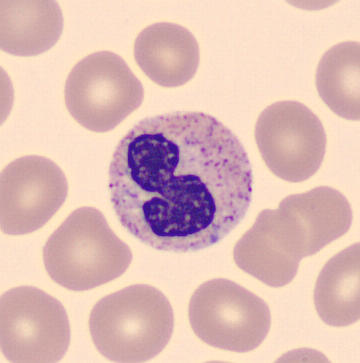

Impression — neutrophil (band).

Image: Peripheral blood film.